Bone marrow smear.
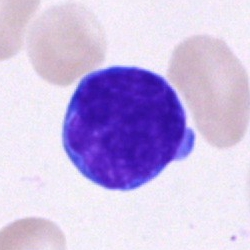Cell at the center identified as a lymphocyte.